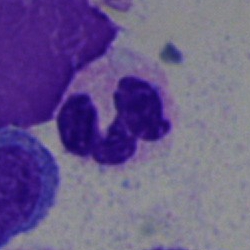 Morphology consistent with a polymorphonuclear neutrophil.